Bone marrow smear; MGG-stained
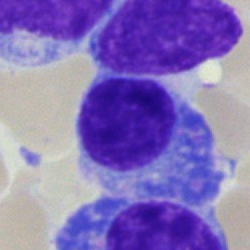
Specimen: bone marrow smear.
Cell: plasmacyte.
Lineage: lymphoid.